Bone marrow smear.
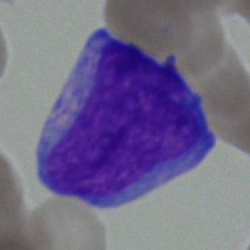

Impression → basophilic granulocyte.